40× oil immersion · 250 by 250 pixels · bone marrow aspirate smear.
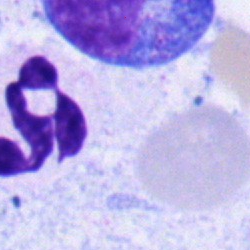

Q: What type of cell is this?
A: It is a promyelocyte.